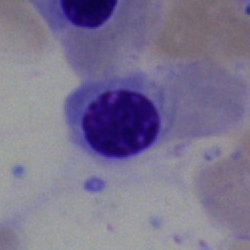 Q: What type of cell is this?
A: This is an erythroblast.